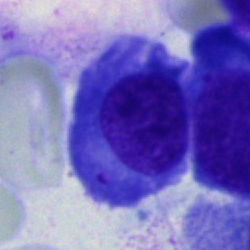
Cell = nucleated red blood cell.